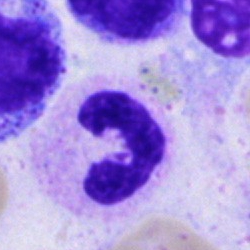
Showing a segmented neutrophil.